Bone marrow aspirate smear; field centered on one cell
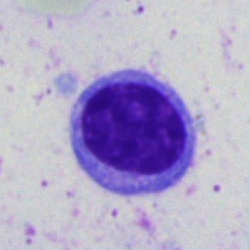

Showing a lymphocyte.